Bone marrow smear.
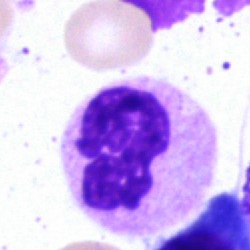

Morphological class: neutrophil (segmented).